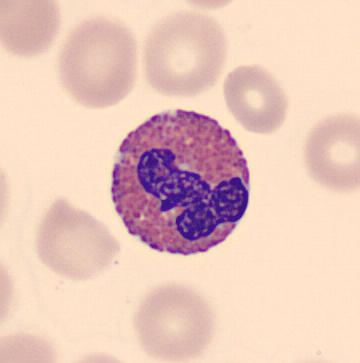The cell type is eosinophil.
May-Grünwald-Giemsa-stained · peripheral blood film.